Bone marrow smear
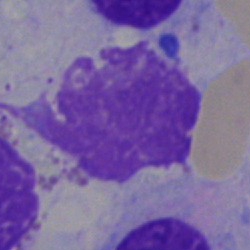
Q: What is shown here?
A: This is an artefact.